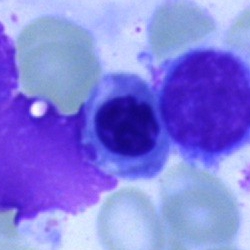

Q: Which cell type is shown here?
A: Nucleated red cell.